400 by 400 pixels; peripheral blood film:
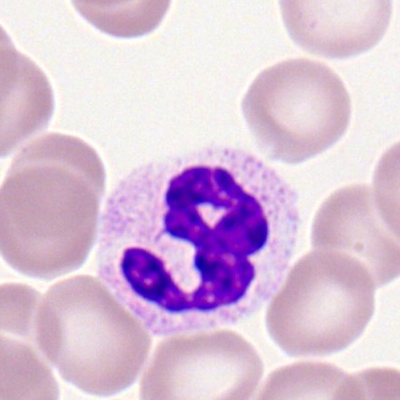 Classification = polymorphonuclear neutrophil.